Bone marrow aspirate smear
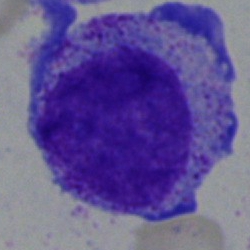
Q: What cell is this?
A: Promyelocyte.